Bone marrow smear:
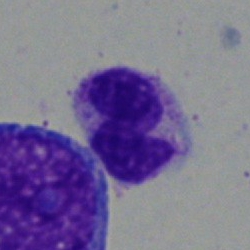

Morphological class: segmented neutrophil.